Bone marrow aspirate smear · brightfield microscopy, 40× oil immersion
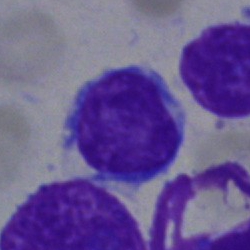
Q: What cell is this?
A: It is a lymphocyte.